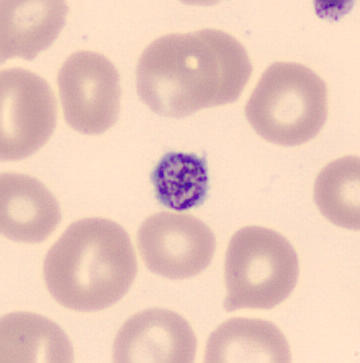Peripheral blood film · CellaVision DM96 · May Grünwald-Giemsa stain.
Morphological class = platelet.